Bone marrow aspirate smear: 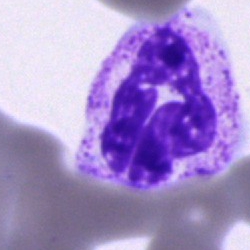
Cell type = neutrophil (segmented).